Bone marrow smear — 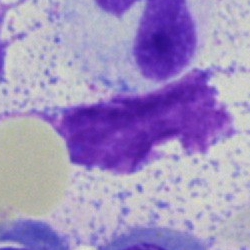

An artefact.